Romanowsky-type stain; peripheral blood film.
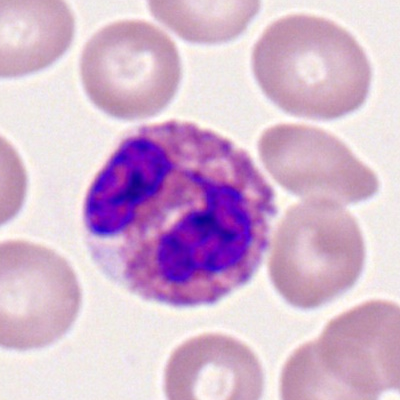 The morphological class is eosinophil.